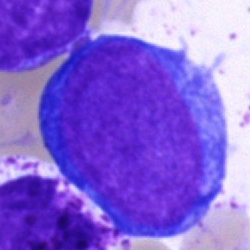Cell — proerythroblast.